Pappenheim-stained. Bone marrow aspirate smear
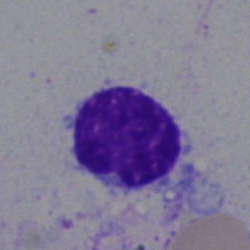 Q: What type of cell is this?
A: Lymphocyte.